250×250 px. Bone marrow smear — 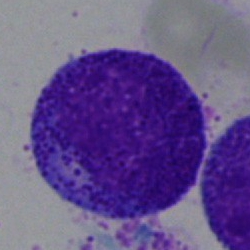 Showing a progranulocyte.